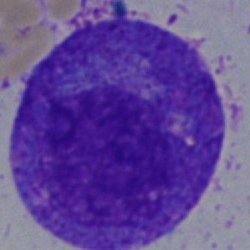 Promyelocyte.